Pappenheim-stained. Bone marrow smear:
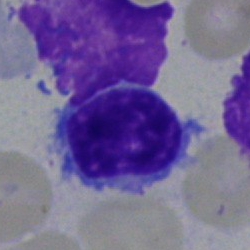Cell = lymphocyte.